Image size 250×250; bone marrow aspirate smear:
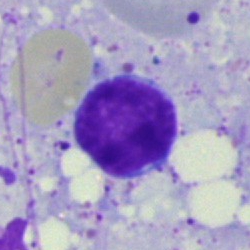
Q: What type of cell is this?
A: It is a lymphocyte.